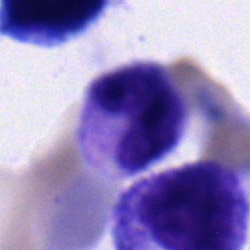The morphological class is metamyelocyte.